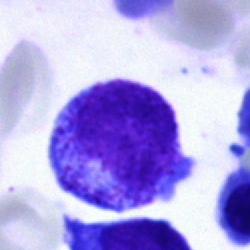 Q: What cell is this?
A: This is a promyelocyte.